250 by 250 pixels; bone marrow aspirate smear:
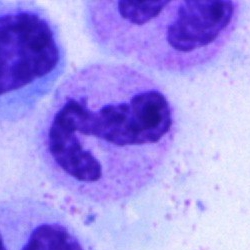 Q: What type of cell is this?
A: It is a neutrophil (segmented).